250×250 px; bone marrow smear — 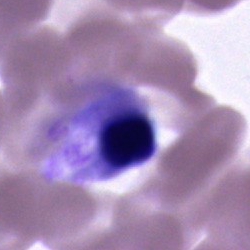
Unidentifiable cell.